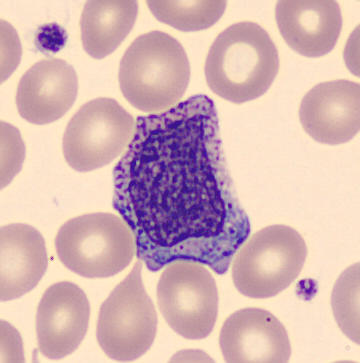Peripheral blood film. Field centered on one cell. Classification: myelocyte.